Bone marrow smear — 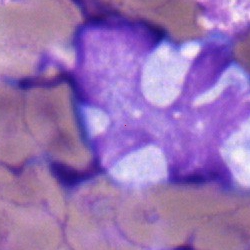

The cell type is monocyte.